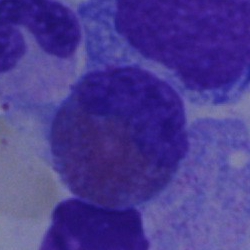Cell — eosinophilic granulocyte.